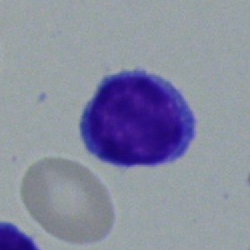

Cell: lymphocyte.